Bone marrow aspirate smear — 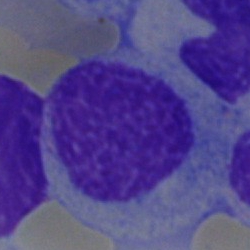
Morphology → myelocyte.